Image size 250×250 · bone marrow aspirate smear · cell of interest centered in the field
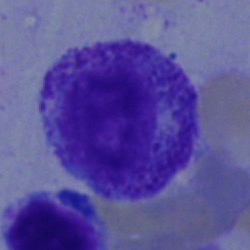{"cell_type": "myelocyte", "lineage": "myeloid"}